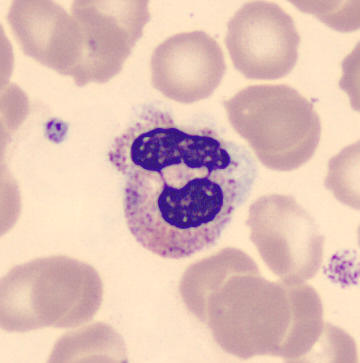 This is a segmented neutrophil. Image: Peripheral blood smear.